Bone marrow aspirate smear:
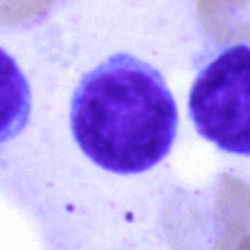

Morphology consistent with a lymphocyte.